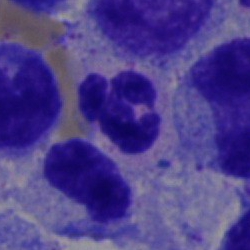
Showing a segmented neutrophil.